Bone marrow smear:
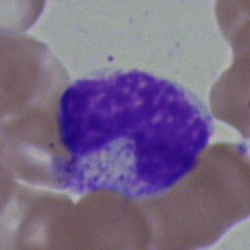Metamyelocyte.